Peripheral blood smear; cell of interest centered in the field
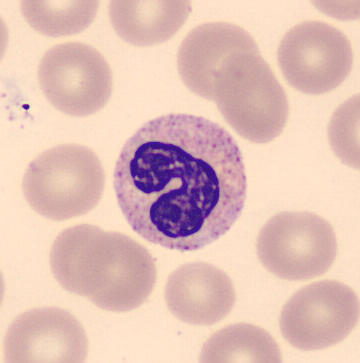

Cell type — stab cell.